Bone marrow aspirate smear — 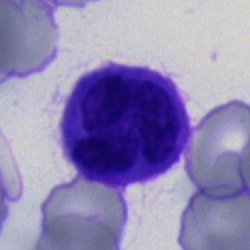{"cell_type": "monocyte"}